Bone marrow aspirate smear:
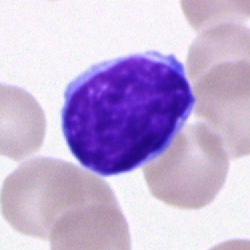 Morphological class — lymphocyte.